Bone marrow smear; image size 250×250
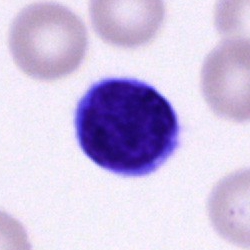

Cell — lymphocyte.